Cell of interest centered in the field; bone marrow smear — 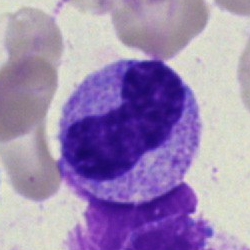
Morphology consistent with a neutrophil (band).